MGG-stained; 250 by 250 pixels; bone marrow smear: 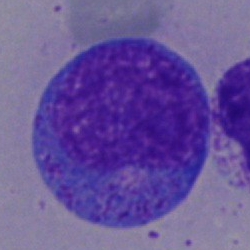
Q: Which cell type is shown here?
A: It is a progranulocyte.